Cropped around one cell; 250 by 250 pixels; bone marrow aspirate smear: 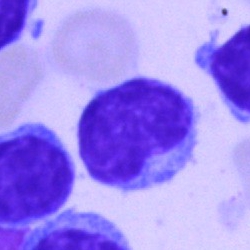

A lymphocyte.